Bone marrow smear. 40× oil immersion. 250×250 px: 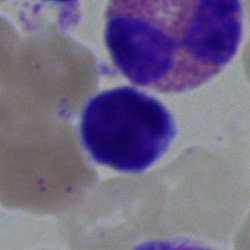 A lymphocyte.